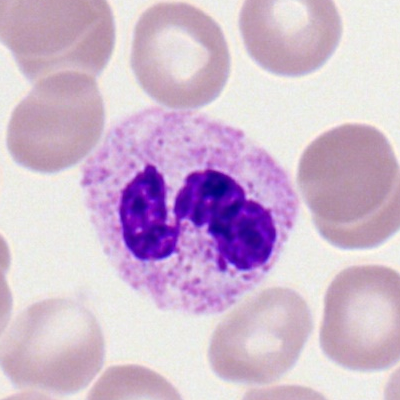

Peripheral blood smear showing a segmented neutrophil.